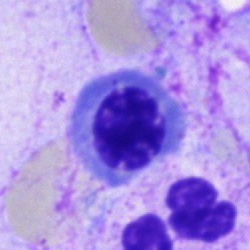 A nucleated red blood cell on a bone marrow smear.